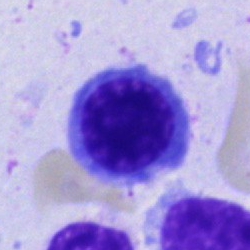This is a nucleated red blood cell.